Bone marrow smear
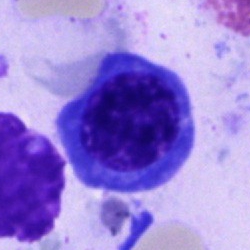
Specimen: bone marrow smear.
Classification: nucleated red cell.